Cropped around one cell · bone marrow aspirate smear · image size 250×250:
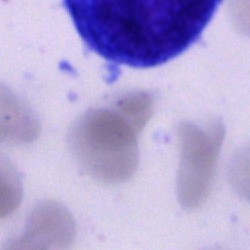 Cell type = unidentifiable cell.